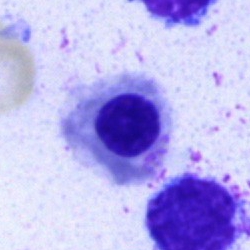
A nucleated red cell.